Pappenheim-stained; bone marrow aspirate smear; cropped around one cell — 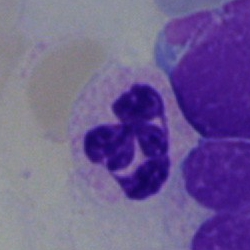
Q: What is shown here?
A: A segmented neutrophil.